Bone marrow smear
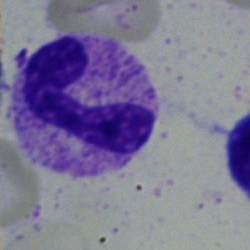Morphology — band neutrophil.